Bone marrow aspirate smear — 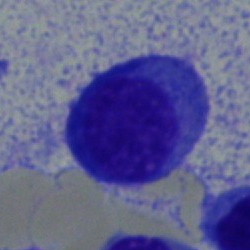
Classification: plasma cell.